Bone marrow aspirate smear; brightfield, 40× oil-immersion objective
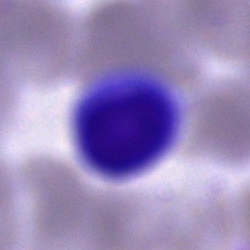

Cell type: artefact.